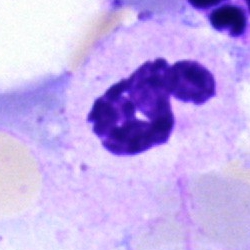
Morphological class: neutrophil (segmented).